Bone marrow smear:
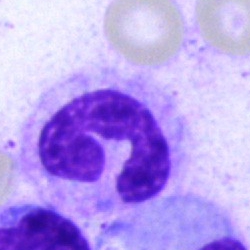 Q: What cell is this?
A: A polymorphonuclear neutrophil.